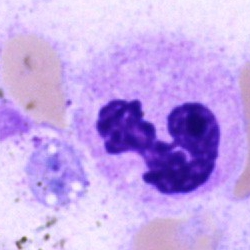 Cell type — segmented neutrophil.